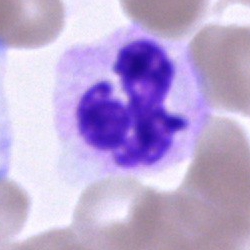Impression — segmented neutrophil.